Bone marrow smear · brightfield microscopy, 40× oil immersion
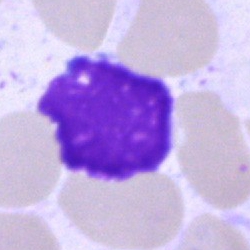
Impression — artifact.